250×250 px · bone marrow smear · 40× objective, oil immersion:
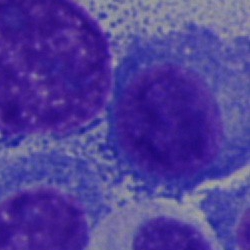

Q: Which cell type is shown here?
A: Plasma cell.